May-Grünwald-Giemsa/Pappenheim stain. Bone marrow smear
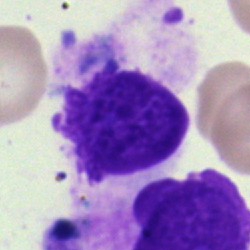Impression — artefact.